Bone marrow smear:
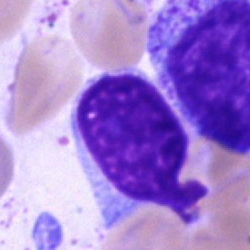Cell — lymphocyte.